Brightfield microscopy, 40× oil immersion. Bone marrow smear
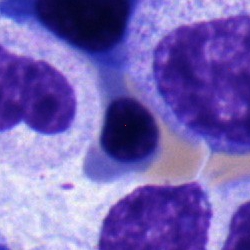 The cell shown is a normoblast.